Bone marrow smear.
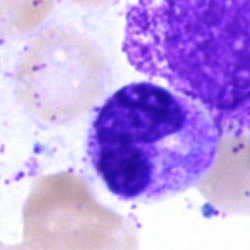 Cell at the center identified as a band neutrophil.